Bone marrow smear: 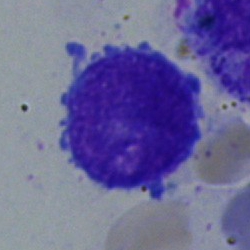
Cell at the center identified as a blast.